Bone marrow aspirate smear: 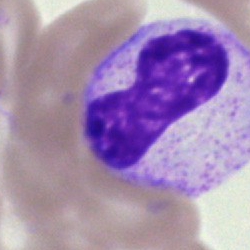 Cell type = metamyelocyte.